40× oil immersion; bone marrow aspirate smear.
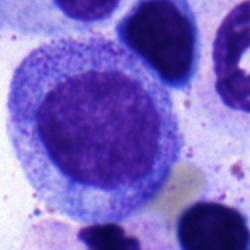

Q: Identify the cell.
A: This is a promyelocyte.